Peripheral blood film:
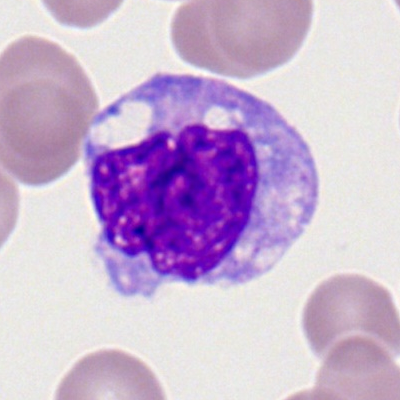
Cell: monocyte.